Bone marrow smear. 40× oil immersion: 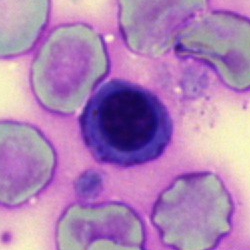Q: What is shown here?
A: It is a normoblast.